Bone marrow aspirate smear · brightfield microscopy, 40× oil immersion · 250 by 250 pixels
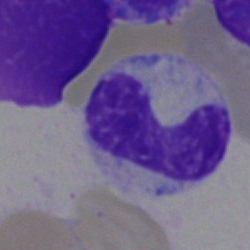A band neutrophil.